Peripheral blood smear
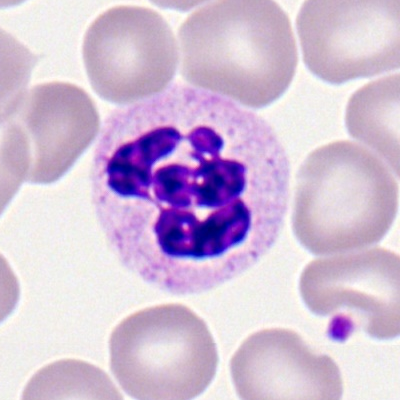Impression → polymorphonuclear neutrophil.